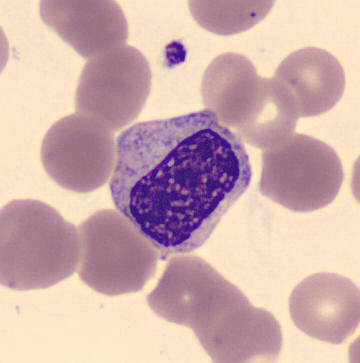Image: Peripheral blood film. The cell shown is a myelocyte.